Bone marrow aspirate smear
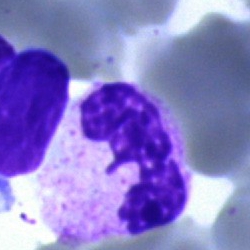 A neutrophil (segmented).